Single-cell crop; bone marrow aspirate smear; 250 by 250 pixels:
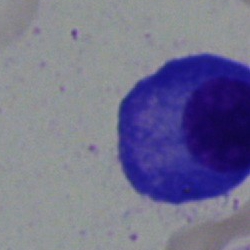

Q: What cell is this?
A: A plasma cell.